Bone marrow smear.
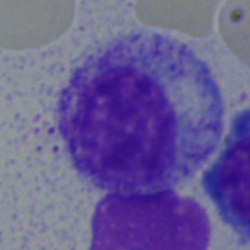

{"cell_type": "myelocyte", "lineage": "myeloid"}